Bone marrow aspirate smear; brightfield, 40× oil-immersion objective: 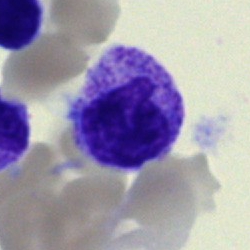 Classification = band-form neutrophil.